Bone marrow smear:
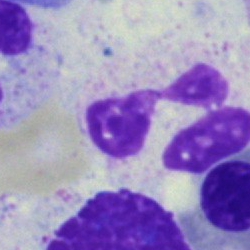 Morphological class: polymorphonuclear neutrophil.